Single-cell crop. Bone marrow smear.
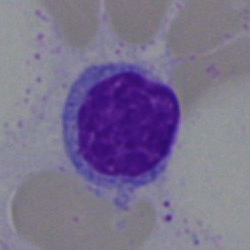Impression — lymphocyte.